Bone marrow smear
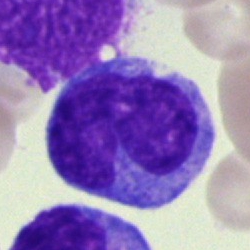

Q: What type of cell is this?
A: This is a monocyte.